Bone marrow smear: 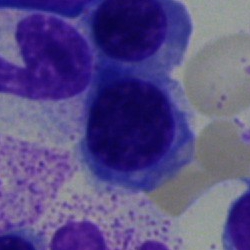Specimen: bone marrow aspirate smear.
Cell: erythroblast.
Lineage: erythroid.